Cell of interest centered in the field · bone marrow aspirate smear · brightfield, 40× oil-immersion objective: 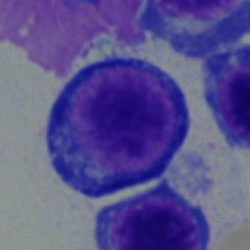

Impression — pronormoblast.